Bone marrow smear: 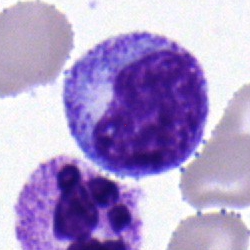
A myelocyte.